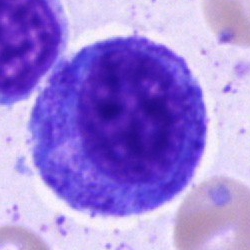

Q: Identify the cell.
A: This is a progranulocyte.